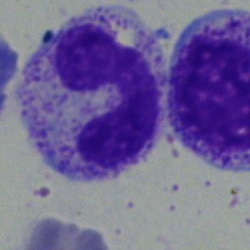

Morphology consistent with a neutrophil (band).